Bone marrow aspirate smear: 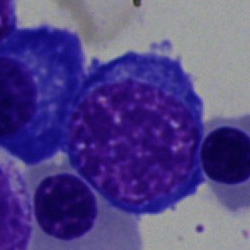
Morphological class: nucleated red cell.